Bone marrow smear: 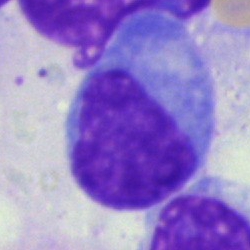 Specimen: bone marrow smear.
Cell type: lymphocyte.